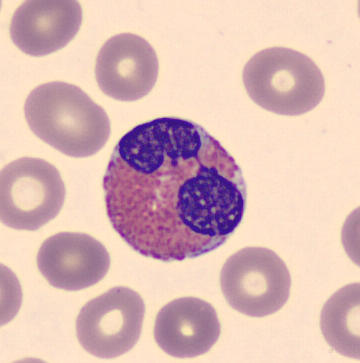Morphology → eosinophil.

Acquisition: Cell of interest centered in the field. Peripheral blood film.